Bone marrow aspirate smear:
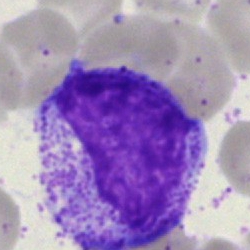 Showing a myelocyte.